Bone marrow smear — 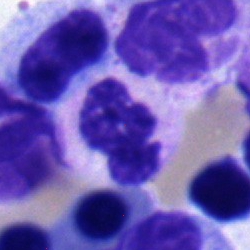 Showing a segmented neutrophil.